Bone marrow aspirate smear: 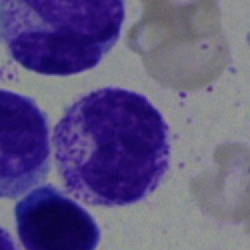 Polymorphonuclear neutrophil.